Bone marrow smear
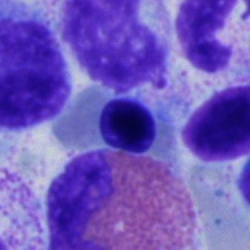An erythroblast.